250 by 250 pixels; MGG-stained; bone marrow smear — 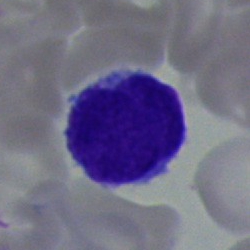 Impression → blast.